Bone marrow smear — 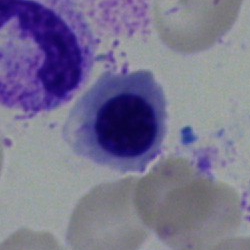

Cell type — erythroblast.